Bone marrow aspirate smear:
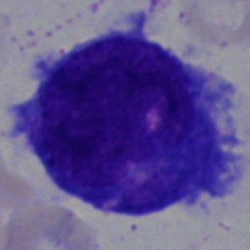
This is a blast cell.